400×400 px. Peripheral blood film: 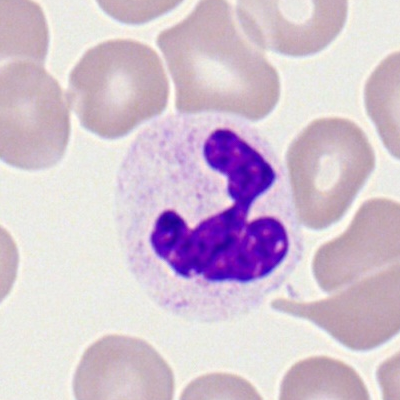
Cell type = segmented neutrophil.